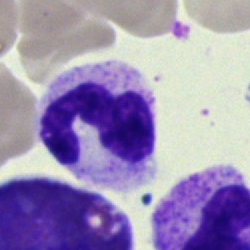

This is a neutrophil (segmented).